Bone marrow smear · May-Grünwald-Giemsa/Pappenheim stain — 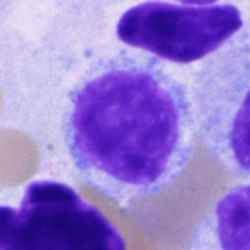
A lymphocyte.